Bone marrow smear.
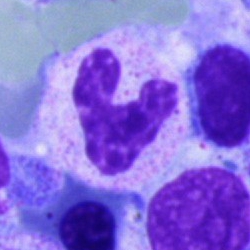 A neutrophil (segmented).